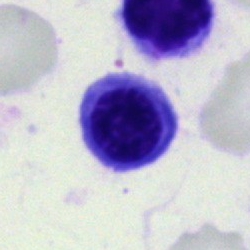

The morphological class is nucleated red blood cell.